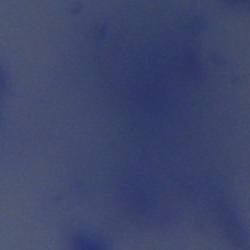

Cell at the center identified as an artifact.